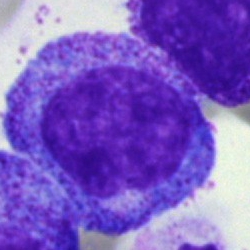 Specimen: bone marrow aspirate smear.
Classification: progranulocyte.